Image size 250×250. Bone marrow aspirate smear
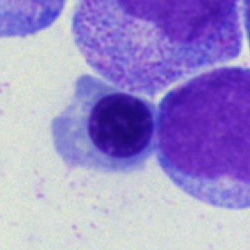

Cell type: erythroblast.